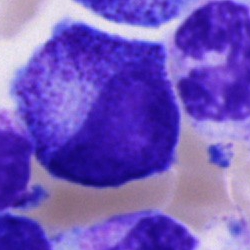
A promyelocyte.